Peripheral blood film
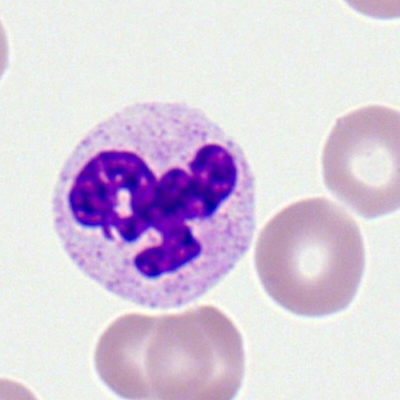 Classification: segmented neutrophil.